Bone marrow smear — 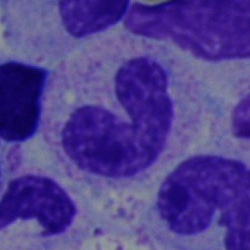 The cell type is band-form neutrophil.